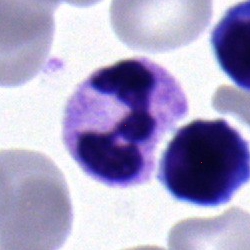The cell is polymorphonuclear neutrophil.